MGG-stained; bone marrow aspirate smear
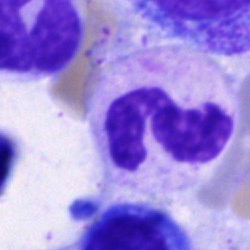{"cell_type": "band neutrophil"}